Bone marrow aspirate smear:
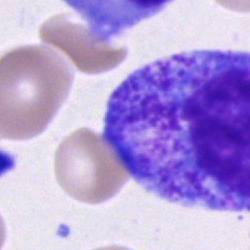 Morphology consistent with a progranulocyte.